Bone marrow smear.
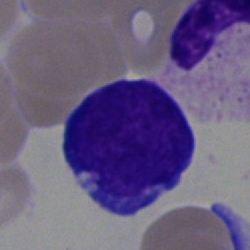 {"cell_type": "blast cell"}